Bone marrow smear
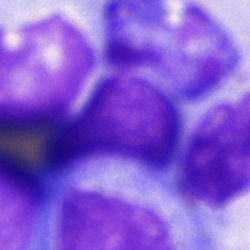
Morphology consistent with an artefact.